Bone marrow aspirate smear.
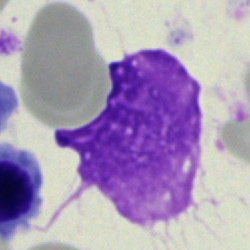Q: What is shown here?
A: This is an artifact.